Bone marrow smear
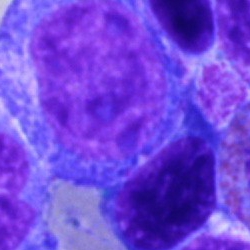Cell = promyelocyte.